Bone marrow aspirate smear
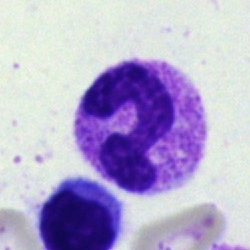 A neutrophil (segmented).